Field centered on one cell · bone marrow smear.
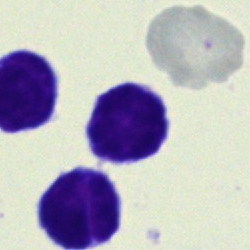 Showing a lymphocyte.